Bone marrow smear.
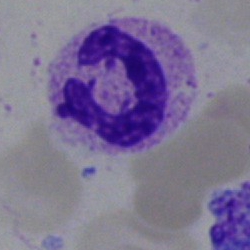
Q: Identify the cell.
A: Segmented neutrophil.